Image size 250×250. Bone marrow aspirate smear: 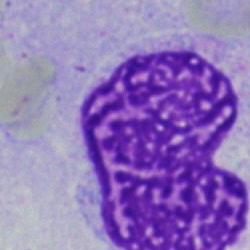 Cell type — artefact.